Cropped around one cell; bone marrow smear
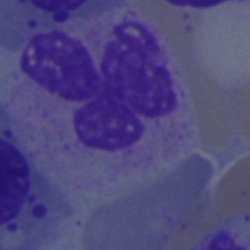Q: What is shown here?
A: It is a segmented neutrophil.